Bone marrow aspirate smear · Pappenheim-stained.
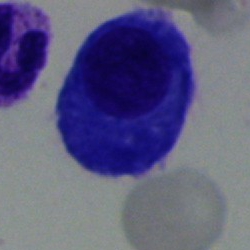 Morphology → plasma cell.